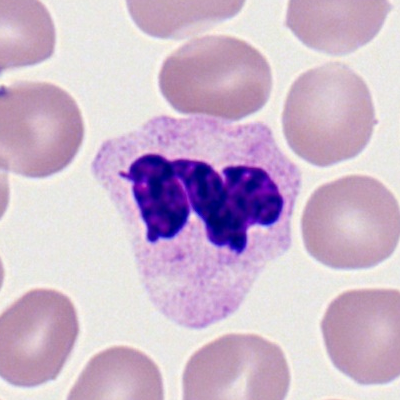

Morphology — segmented neutrophil.